Bone marrow aspirate smear: 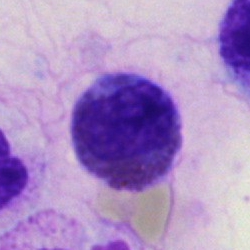The cell shown is an eosinophil.